Bone marrow smear:
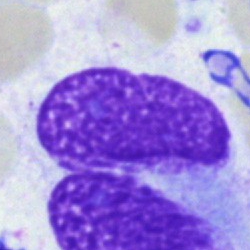

Q: What is shown here?
A: It is an artefact.